Bone marrow smear.
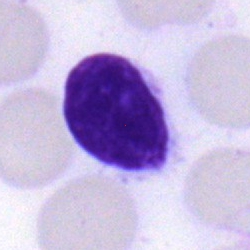
Lymphocyte.